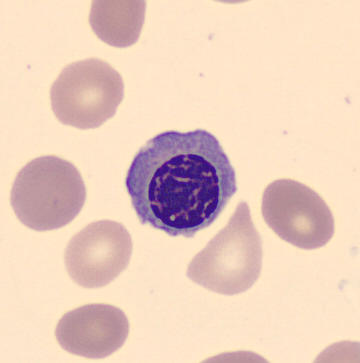Showing a nucleated red cell.

Image: Peripheral blood smear.